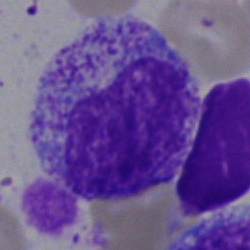

Specimen: bone marrow smear.
Cell type: myelocyte.
Lineage: myeloid.